Bone marrow smear · image size 250×250 — 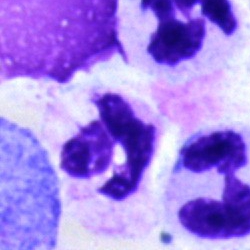Impression — neutrophil (segmented).